Bone marrow aspirate smear:
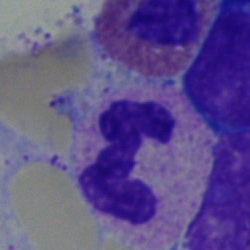
A segmented neutrophil.